Bone marrow aspirate smear · field centered on one cell
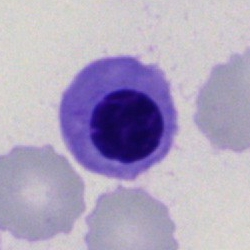

Morphology → erythroblast.